Bone marrow aspirate smear: 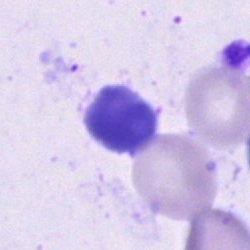

The classification is artefact.